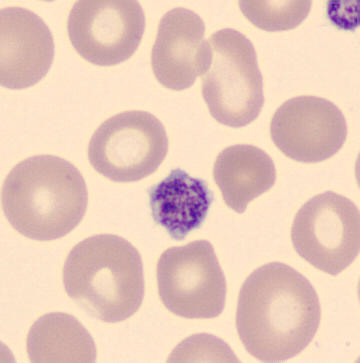
Preparation: Peripheral blood film.
Classification: thrombocyte.